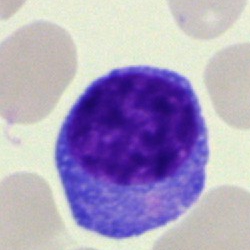 Morphology → lymphocyte.